Brightfield microscopy, 40× oil immersion. Bone marrow smear: 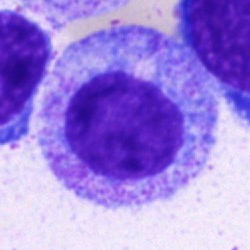

Morphology consistent with a promyelocyte.